Bone marrow smear
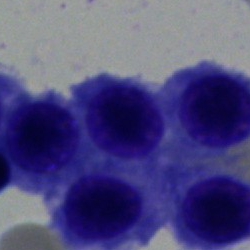Morphology — erythroblast.